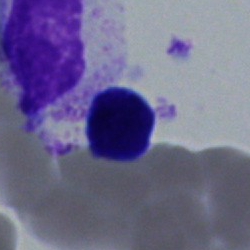
Impression → lymphocyte.